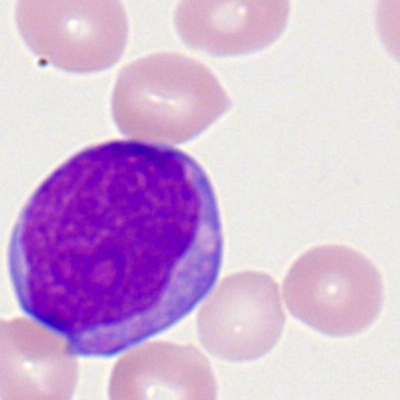 Q: Which cell type is shown here?
A: It is a myeloblast.